Bone marrow aspirate smear; cell of interest centered in the field:
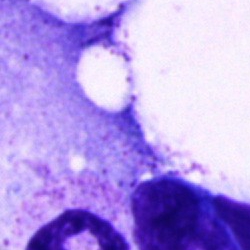Artefact.